Bone marrow aspirate smear — 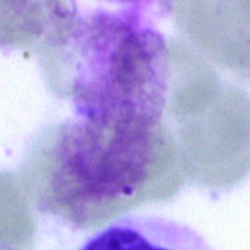Cell — artifact.